Bone marrow aspirate smear
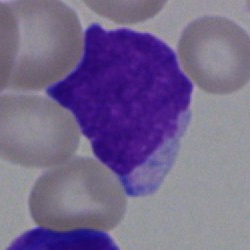Cell — blast.